May-Grünwald-Giemsa/Pappenheim stain. Bone marrow smear
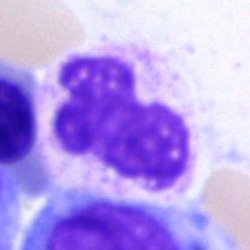An artefact.